Bone marrow smear: 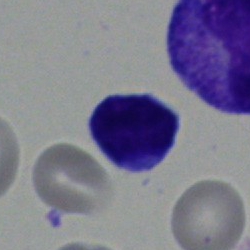

Morphology consistent with a lymphocyte.